Bone marrow aspirate smear.
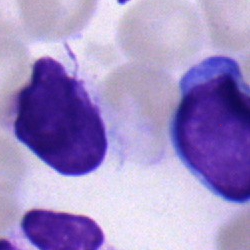
Q: What is shown here?
A: It is a lymphocyte.